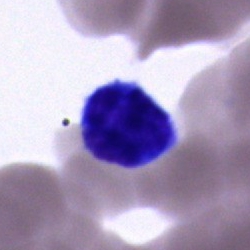 Showing a lymphocyte.